Bone marrow smear · 40× objective, oil immersion
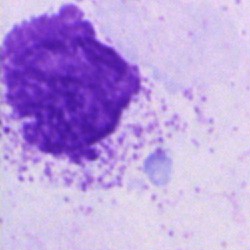Classification — artifact.